Bone marrow aspirate smear.
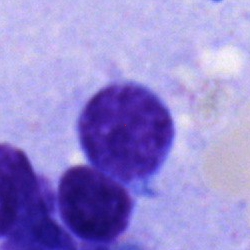A lymphocyte.